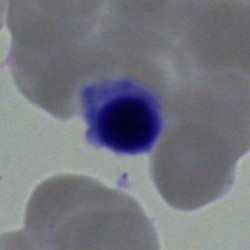Bone marrow aspirate smear, cell at the center — nucleated red cell.